Bone marrow aspirate smear
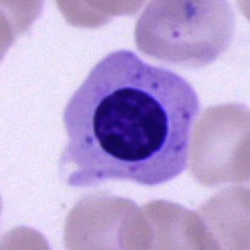{"cell_type": "nucleated red cell", "lineage": "erythroid"}